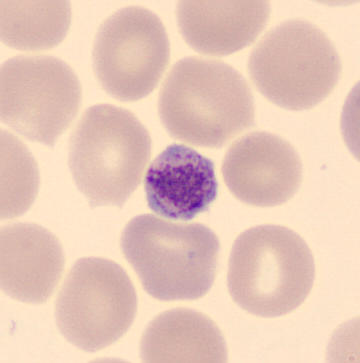Platelet (thrombocyte).
Acquisition: Automated cell imaging (CellaVision DM96) · peripheral blood film.